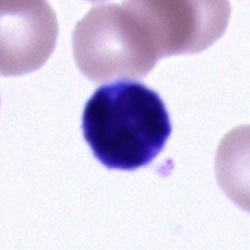
Impression → unidentifiable cell.